250 by 250 pixels. Bone marrow smear. 40× oil immersion
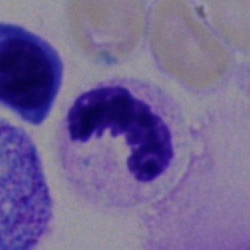

Impression → neutrophil (segmented).